Bone marrow smear — 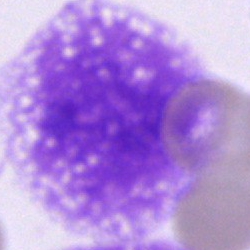

Cell — artefact.